Bone marrow aspirate smear — 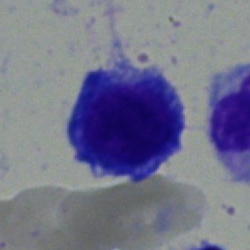 Showing a nucleated red cell.